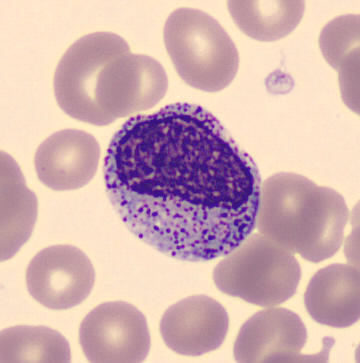
The cell type is myelocyte. Preparation: Peripheral blood smear · imaged on a CellaVision DM96 analyser.